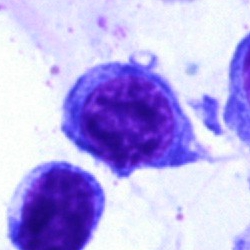

Morphology → nucleated red cell.